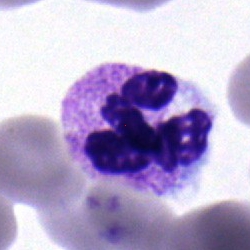

{"cell_type": "segmented neutrophil", "lineage": "myeloid"}